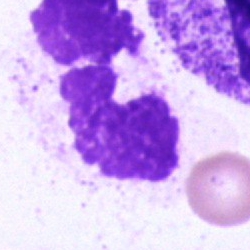

Q: What is shown here?
A: Artifact.